40× objective, oil immersion; Pappenheim-stained; bone marrow smear: 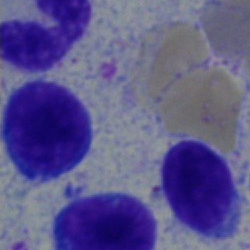 Morphology consistent with a lymphocyte.